Bone marrow aspirate smear:
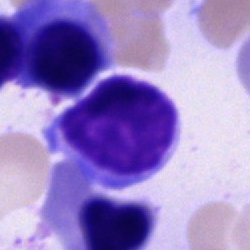Q: Which cell type is shown here?
A: A lymphocyte.